400×400 px · peripheral blood smear: 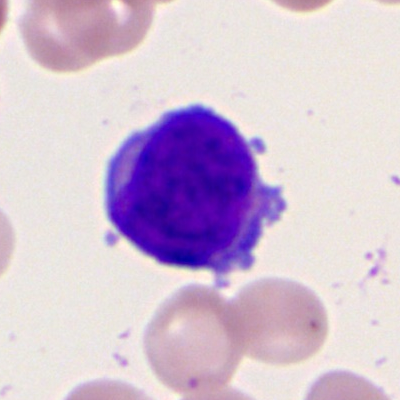This is a myeloid blast.